Bone marrow aspirate smear
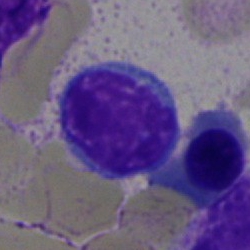 Impression — lymphocyte.